Bone marrow aspirate smear: 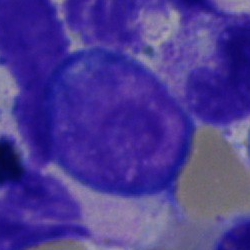

Cell = proerythroblast.